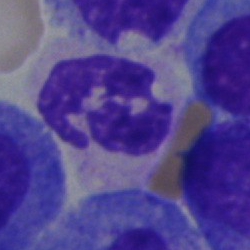Q: Which cell type is shown here?
A: Polymorphonuclear neutrophil.